Bone marrow aspirate smear — 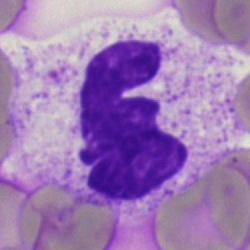Showing a neutrophil (segmented).